Image size 250×250 · bone marrow aspirate smear — 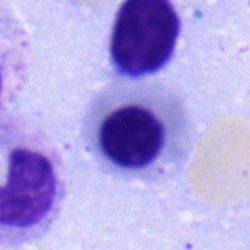
Cell at the center identified as an erythroblast.